Bone marrow aspirate smear
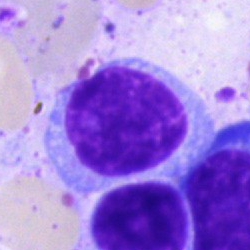 Specimen: bone marrow smear.
Classification: lymphocyte.